Bone marrow smear — 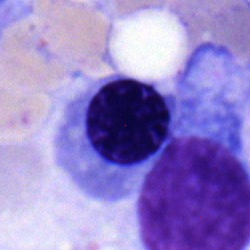
Specimen: bone marrow smear.
Morphological class: erythroblast.
Lineage: erythroid.